Bone marrow aspirate smear:
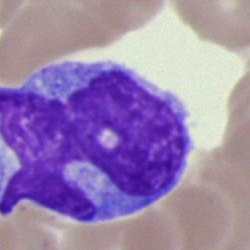
Morphological class: monocyte.